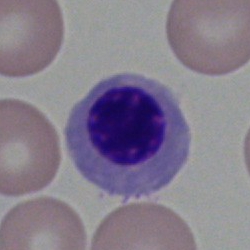 Impression — nucleated red blood cell.